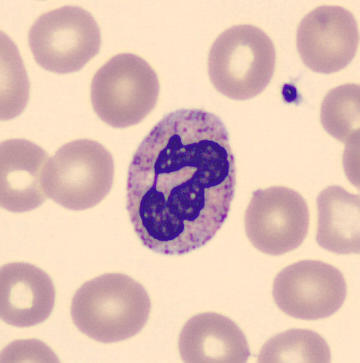

Impression → neutrophil (segmented).
Image: Peripheral blood smear. MGG-stained.